Bone marrow smear. MGG-stained — 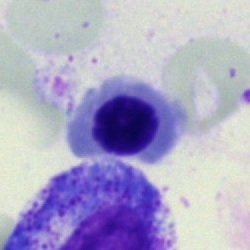 {"cell_type": "normoblast"}